Bone marrow smear. Field centered on one cell
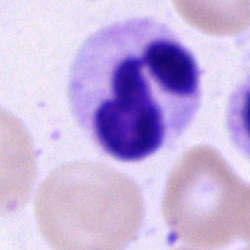
{"cell_type": "segmented neutrophil", "lineage": "myeloid"}